Bone marrow smear. 250×250 px: 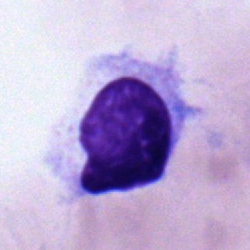
Specimen: bone marrow smear.
Classification: lymphocyte.
Lineage: lymphoid.